Peripheral blood film: 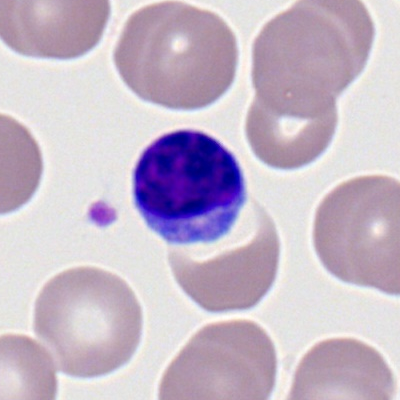The cell is typical lymphocyte.